Bone marrow smear.
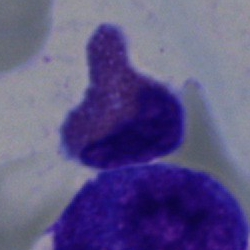
Eosinophilic granulocyte.